Bone marrow smear · 250 by 250 pixels:
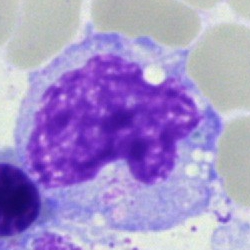

Morphology → monocyte.